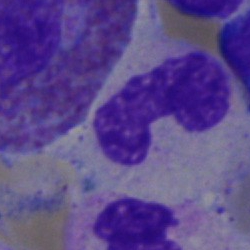

Classification: band-form neutrophil.